May-Grünwald-Giemsa stain; bone marrow smear:
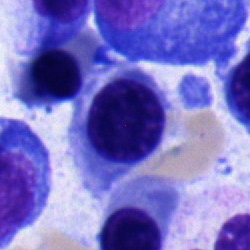This is a normoblast.